Bone marrow smear — 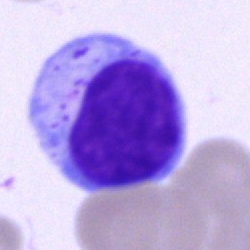 Classification: lymphocyte.